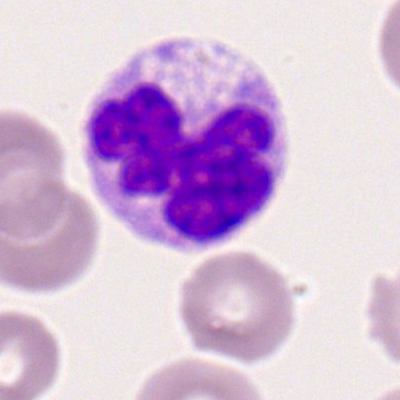 Cell — monocyte.